Bone marrow smear — 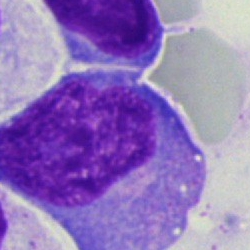
Q: What type of cell is this?
A: A plasma cell.